250 by 250 pixels. Bone marrow smear. Cropped around one cell: 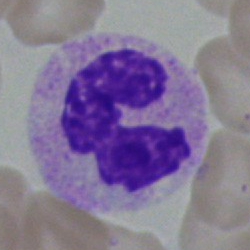
Q: Which cell type is shown here?
A: A basophil.